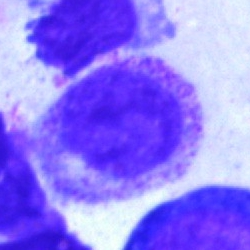{"cell_type": "myelocyte", "lineage": "myeloid"}